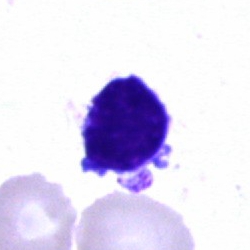Morphology — lymphocyte.